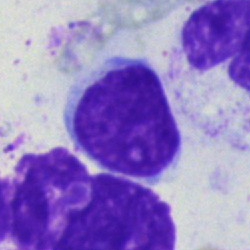

Morphology → lymphocyte.